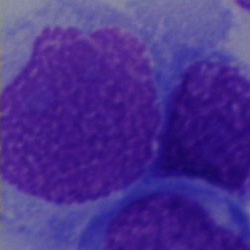
An artifact.